Bone marrow aspirate smear.
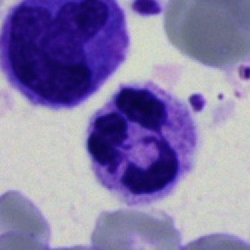 Cell type = neutrophil (segmented).